250×250 px. Pappenheim-stained. Bone marrow aspirate smear
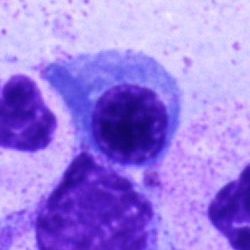Q: What is the morphological classification of this cell?
A: This is a nucleated red cell.